Bone marrow aspirate smear
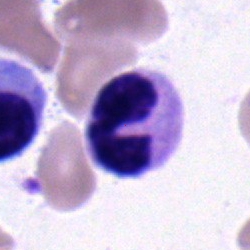

Specimen: bone marrow aspirate smear.
Morphological class: segmented neutrophil.